Cropped around one cell. Bone marrow smear.
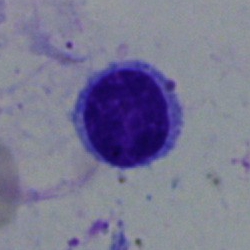

The cell shown is a lymphocyte.